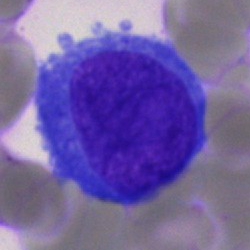
Specimen: bone marrow aspirate smear.
Cell type: blast.